250×250 px; bone marrow aspirate smear; May-Grünwald-Giemsa/Pappenheim stain: 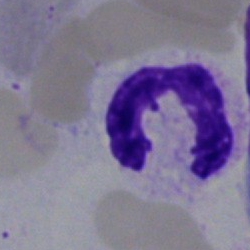
Showing a segmented neutrophil.